250×250 px; bone marrow smear — 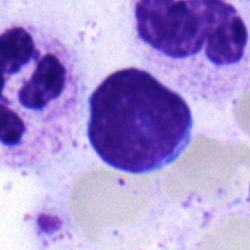Impression → lymphocyte.